Peripheral blood film · single-cell crop: 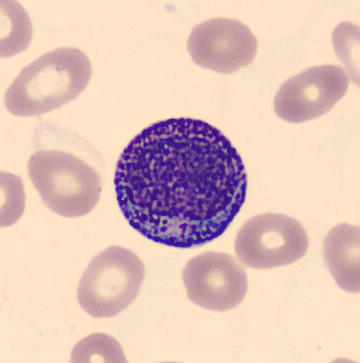 A promyelocyte.